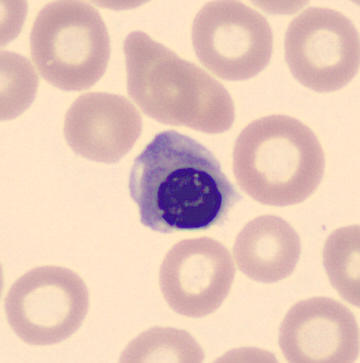 Morphological class = nucleated red cell.
Peripheral blood film.